Bone marrow smear; brightfield, 40× oil-immersion objective
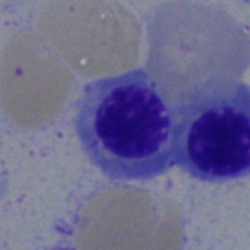 The classification is erythroblast.